Bone marrow aspirate smear.
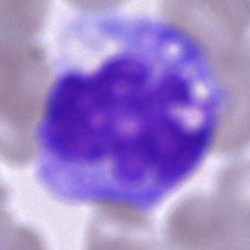
A monocyte.